Bone marrow smear. Cropped around one cell:
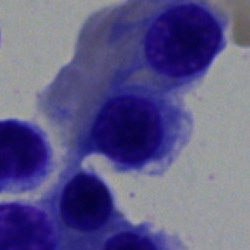 Specimen: bone marrow smear.
Cell: nucleated red blood cell.
Lineage: erythroid.